MGG-stained. Bone marrow aspirate smear: 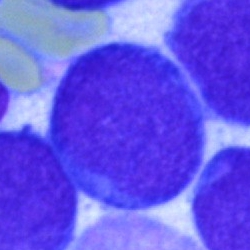
Morphological class: blast.